Bone marrow smear
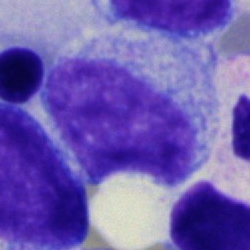

The cell is myelocyte.